Bone marrow aspirate smear. MGG-stained
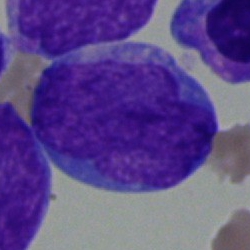A blast.